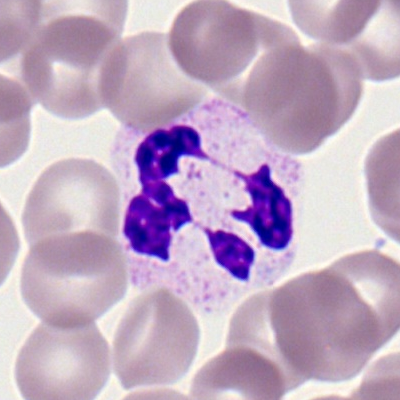

Classification — polymorphonuclear neutrophil.